Bone marrow aspirate smear. MGG-stained: 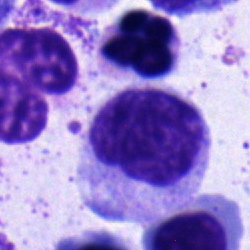 The cell shown is a myelocyte.